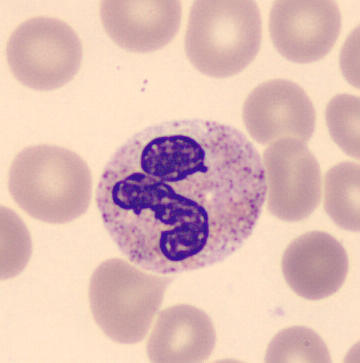Morphology — neutrophil (segmented).

Acquisition: Peripheral blood smear.